Bone marrow smear; cropped around one cell; 40× objective, oil immersion:
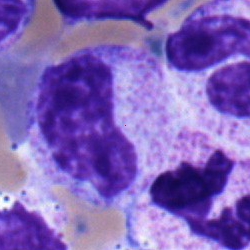
Cell at the center identified as a metamyelocyte.